Bone marrow aspirate smear.
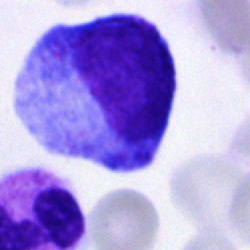Specimen: bone marrow aspirate smear.
Cell: progranulocyte.
Lineage: myeloid.